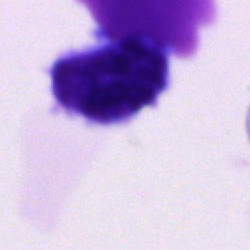 Morphology consistent with an unidentifiable cell.